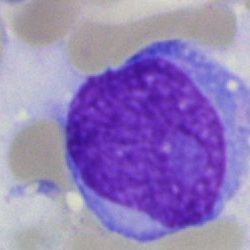 Bone marrow smear showing a blast.